Bone marrow aspirate smear.
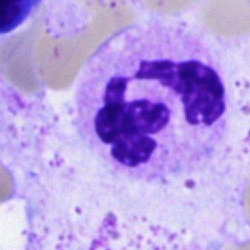The cell shown is a polymorphonuclear neutrophil.